Bone marrow smear · 250×250 px — 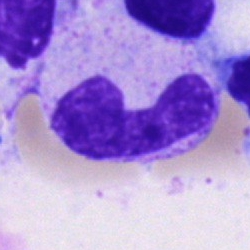

Morphological class: stab cell.